250 by 250 pixels; bone marrow smear — 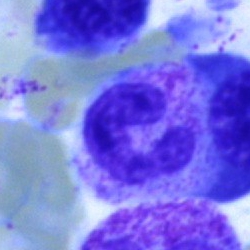 Cell type = neutrophil (segmented).